Bone marrow smear — 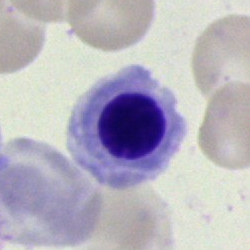

Q: What is the morphological classification of this cell?
A: It is a nucleated red cell.